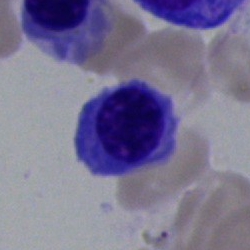{"cell_type": "normoblast"}